Bone marrow aspirate smear — 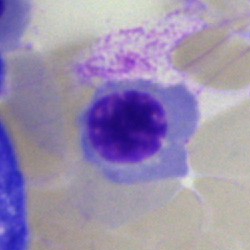Nucleated red cell.